Bone marrow aspirate smear
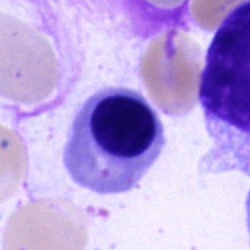
Q: Identify the cell.
A: This is an erythroblast.